May-Grünwald-Giemsa/Pappenheim stain · bone marrow aspirate smear.
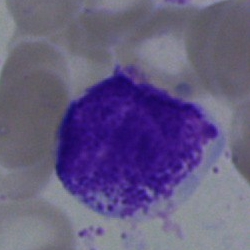
Morphological class = myelocyte.